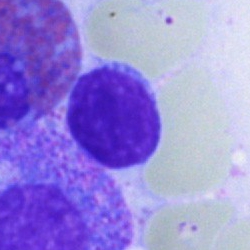 Bone marrow aspirate smear, cell at the center — lymphocyte.